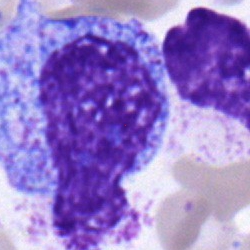
Single-cell crop from a bone marrow smear: progranulocyte.